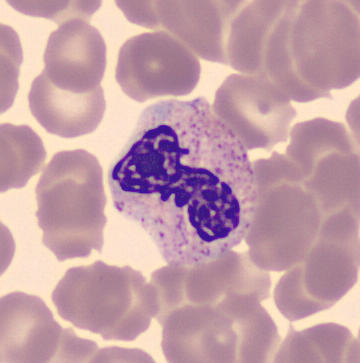
{"cell_type": "polymorphonuclear neutrophil", "lineage": "myeloid"}